May-Grünwald-Giemsa/Pappenheim stain. Bone marrow smear:
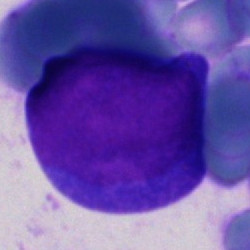 Morphology — blast.